Pappenheim-stained · bone marrow smear · cell of interest centered in the field:
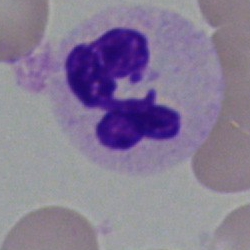 Cell at the center identified as a neutrophil (segmented).